MGG-stained; bone marrow aspirate smear — 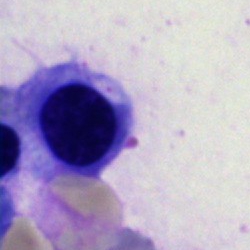

{"cell_type": "erythroblast", "lineage": "erythroid"}